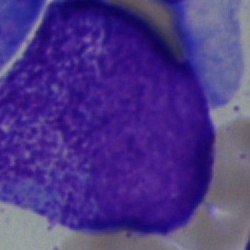

Classification — promyelocyte.